Bone marrow smear. 40× objective, oil immersion.
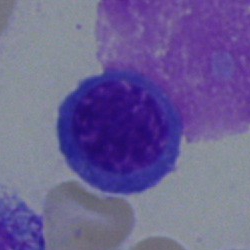Morphological class = normoblast.